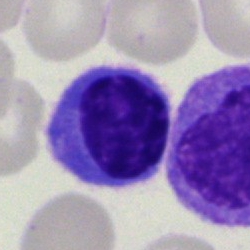{"cell_type": "lymphocyte", "lineage": "lymphoid"}